40× objective, oil immersion. Bone marrow aspirate smear
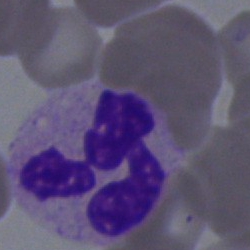
The classification is neutrophil (segmented).